Bone marrow smear
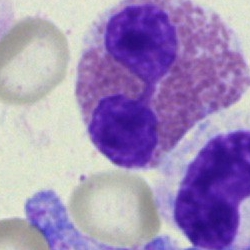 Classification — eosinophil.